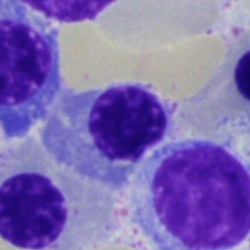Q: What type of cell is this?
A: Nucleated red blood cell.